Bone marrow aspirate smear: 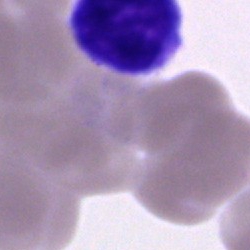The cell is unidentifiable cell.